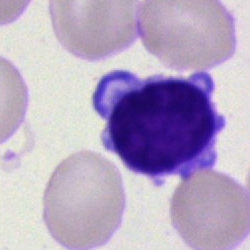A lymphocyte.